Bone marrow aspirate smear. Single-cell crop:
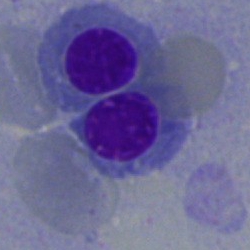

Classification = normoblast.